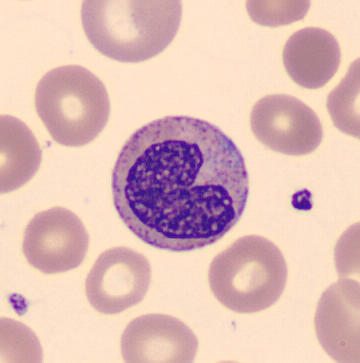Acquisition: Peripheral blood film.

Metamyelocyte.